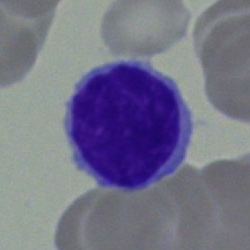Lymphocyte.